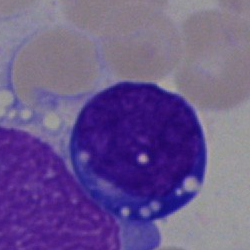
Morphological class = blast.